Bone marrow smear:
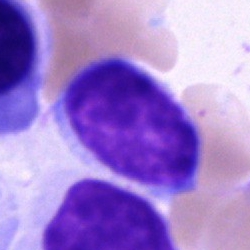Lymphocyte.